250×250 px; bone marrow smear; single-cell crop
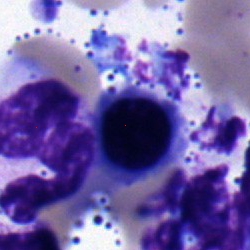

The cell type is nucleated red blood cell.